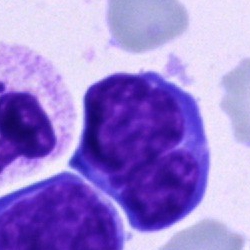The classification is blast cell.